Peripheral blood film.
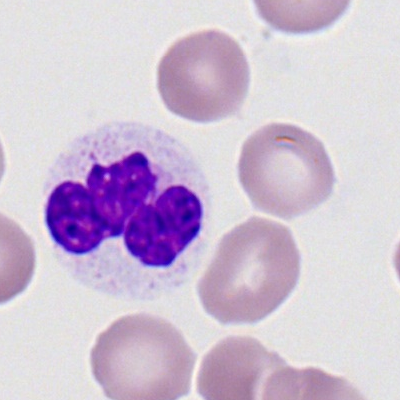The cell shown is a polymorphonuclear neutrophil.